Field centered on one cell; 250×250; bone marrow aspirate smear:
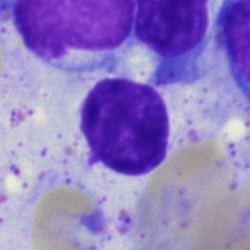 An artifact.